Bone marrow smear; 250×250 px.
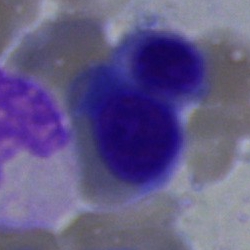 Showing a nucleated red blood cell.